Cell of interest centered in the field · bone marrow smear: 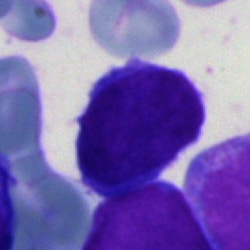A blast.